Brightfield microscopy, 40× oil immersion; 250 by 250 pixels; bone marrow smear.
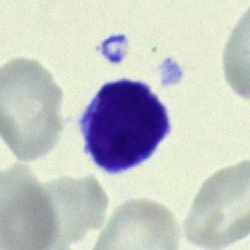 {"cell_type": "lymphocyte", "lineage": "lymphoid"}